Bone marrow aspirate smear. 250 by 250 pixels: 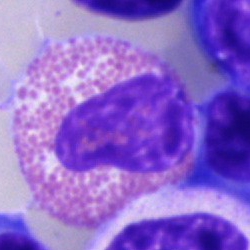

Cell at the center identified as an eosinophil.